Peripheral blood smear: 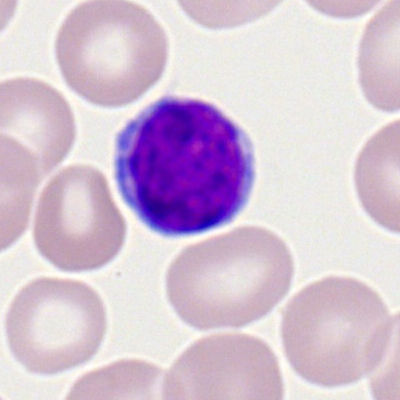
This is a typical lymphocyte.